Bone marrow smear:
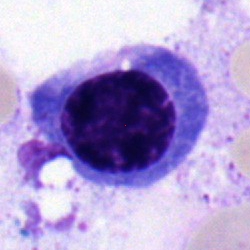Q: Which cell type is shown here?
A: This is a plasma cell.